Bone marrow aspirate smear · cropped around one cell
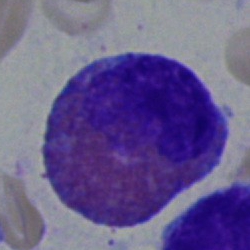
The cell shown is an eosinophilic granulocyte.